Bone marrow smear
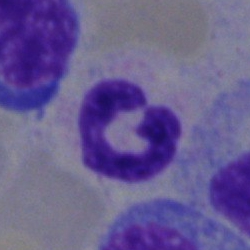

Morphology → polymorphonuclear neutrophil.